250 by 250 pixels · bone marrow aspirate smear · cell of interest centered in the field.
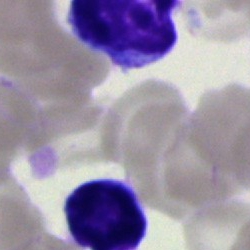

{"cell_type": "lymphocyte", "lineage": "lymphoid"}